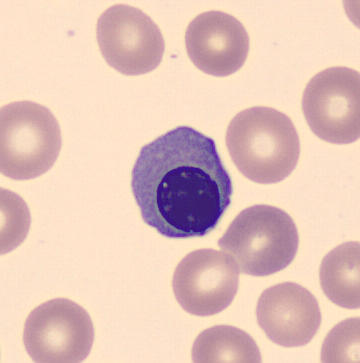Q: What is shown here?
A: Normoblast.